Cell of interest centered in the field. Bone marrow aspirate smear. 250 by 250 pixels.
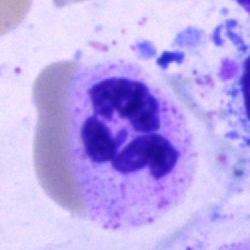 Showing a segmented neutrophil.